Peripheral blood smear. Romanowsky-stained. Cropped around one cell
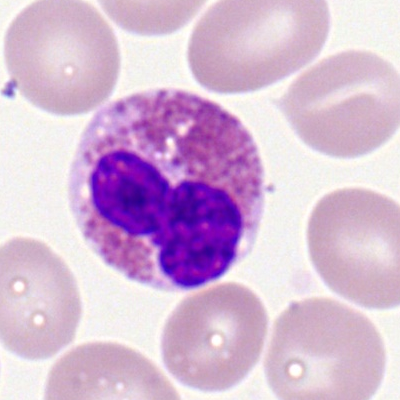Morphology — eosinophil.